Bone marrow aspirate smear.
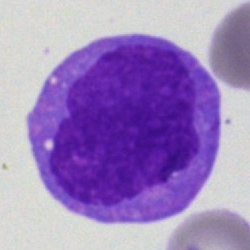Q: Identify the cell.
A: Blast cell.